250 by 250 pixels; brightfield, 40× oil-immersion objective; bone marrow aspirate smear.
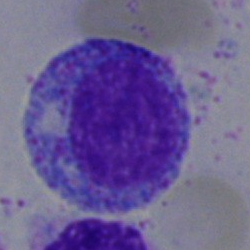

Cell at the center identified as a progranulocyte.